Bone marrow aspirate smear · May-Grünwald-Giemsa/Pappenheim stain
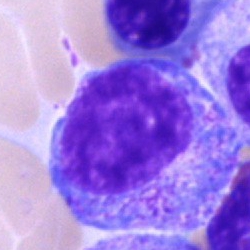 Showing a progranulocyte.